Bone marrow aspirate smear:
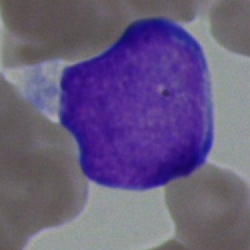
Blast cell.